Bone marrow aspirate smear
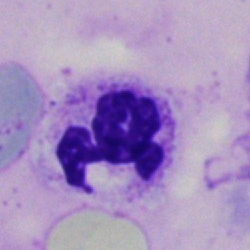
This is a neutrophil (segmented).